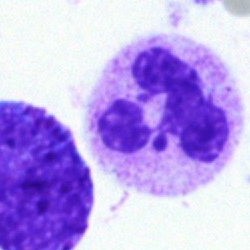
Classification: neutrophil (segmented).